Bone marrow aspirate smear. 250 by 250 pixels
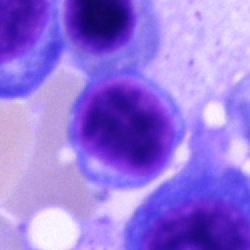
Showing a lymphocyte.